Bone marrow aspirate smear · 40× oil immersion:
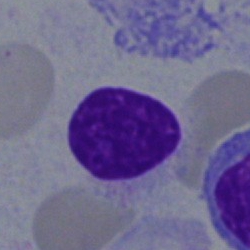Lymphocyte.